Bone marrow smear — 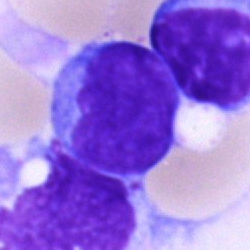 Cell type = blast.